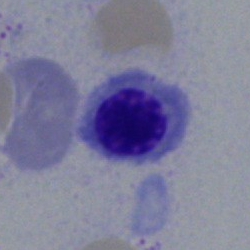

Q: Identify the cell.
A: Nucleated red cell.